Bone marrow smear.
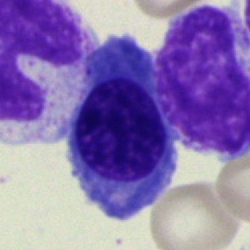

Impression → erythroblast.